Bone marrow aspirate smear — 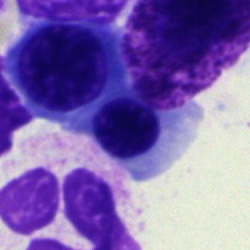
Showing a nucleated red cell.